Field centered on one cell · May-Grünwald-Giemsa/Pappenheim stain · bone marrow smear
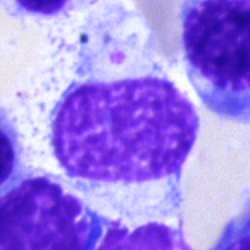

Cell at the center identified as an artefact.